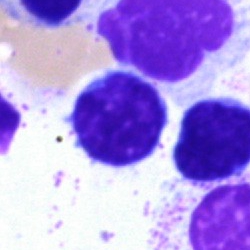Impression — lymphocyte.